Bone marrow aspirate smear; 250 by 250 pixels.
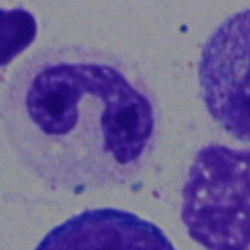
The morphological class is segmented neutrophil.